250 by 250 pixels. Bone marrow smear. Pappenheim-stained:
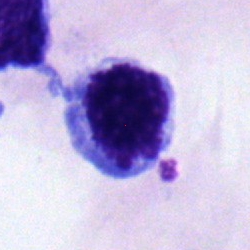

The cell shown is an erythroblast.